250×250 px; bone marrow smear; 40× objective, oil immersion:
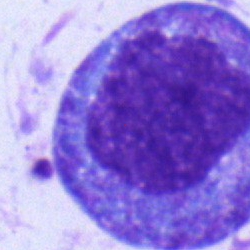 Showing a promyelocyte.